250 by 250 pixels; bone marrow smear; Pappenheim-stained:
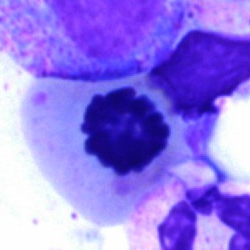 Q: What cell is this?
A: Nucleated red cell.